Bone marrow aspirate smear; cell of interest centered in the field.
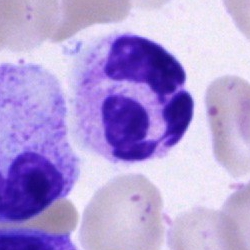 Morphology — neutrophil (segmented).